Bone marrow smear. Cropped around one cell — 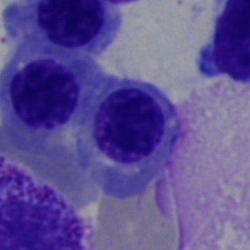Q: What is shown here?
A: It is an erythroblast.